Bone marrow smear.
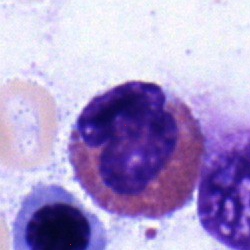 Cell type — eosinophilic granulocyte.